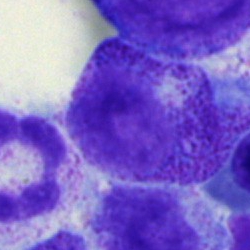Cell: myelocyte.